Field centered on one cell; bone marrow aspirate smear:
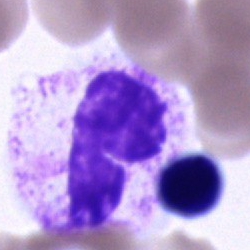
A segmented neutrophil.